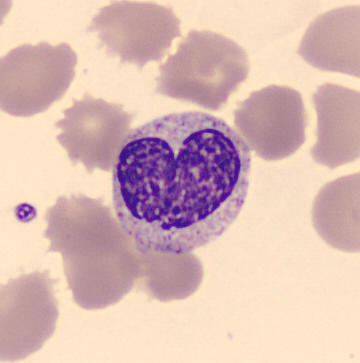
Image: Peripheral blood smear. The cell shown is a metamyelocyte.